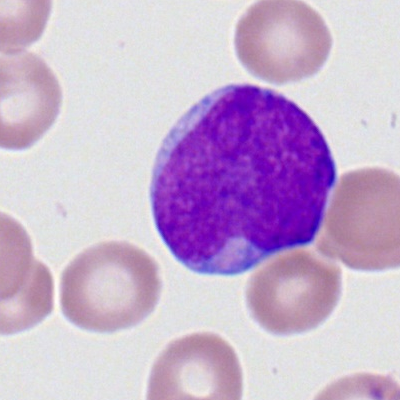{"cell_type": "myeloblast", "lineage": "myeloid"}